May-Grünwald-Giemsa/Pappenheim stain; bone marrow smear; brightfield, 40× oil-immersion objective — 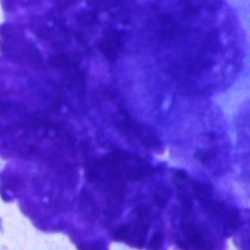

Showing an artifact.